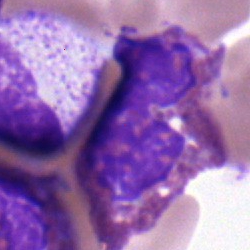This is an eosinophilic granulocyte.